Bone marrow smear — 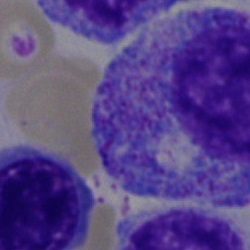Impression — promyelocyte.